Peripheral blood smear · 400 by 400 pixels.
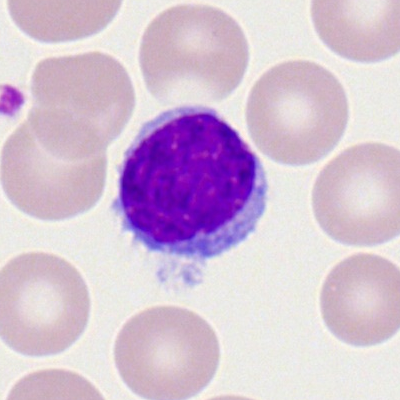
Morphological class: typical lymphocyte.